Bone marrow aspirate smear:
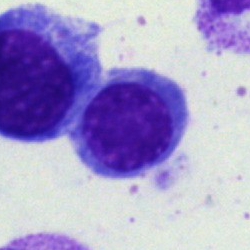 Q: What type of cell is this?
A: This is a normoblast.